Brightfield, 40× oil-immersion objective. Bone marrow smear
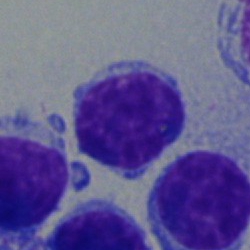 Cell at the center identified as a lymphocyte.